May-Grünwald-Giemsa stain · bone marrow aspirate smear:
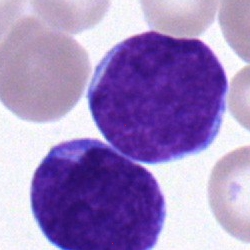 The morphological class is blast.